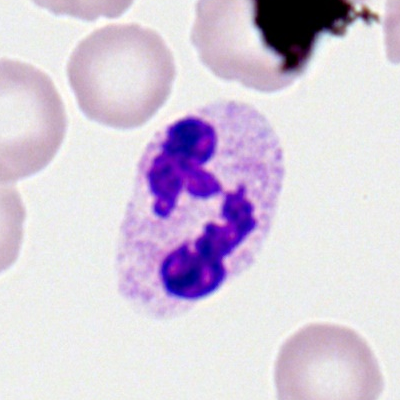Specimen: peripheral blood film.
Cell: segmented neutrophil.
Lineage: myeloid.